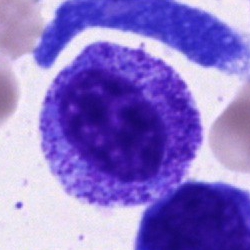 Showing a progranulocyte.